Bone marrow smear. MGG-stained.
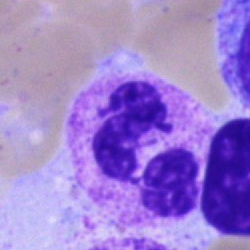
Cell at the center identified as a polymorphonuclear neutrophil.